Bone marrow smear: 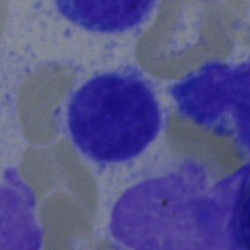Q: Which cell type is shown here?
A: It is a lymphocyte.